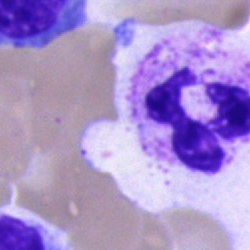
This is a neutrophil (segmented).